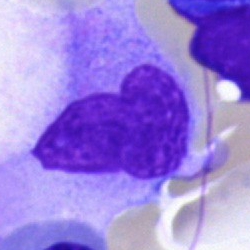

Bone marrow smear showing an artifact.